Bone marrow aspirate smear; May-Grünwald-Giemsa/Pappenheim stain; cropped around one cell
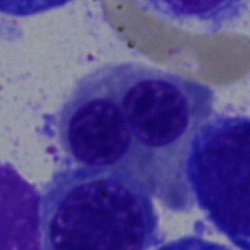 The classification is erythroblast.